Bone marrow aspirate smear — 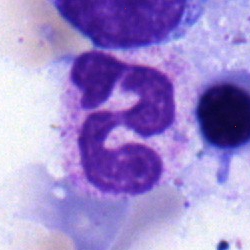

The cell shown is a myelocyte.